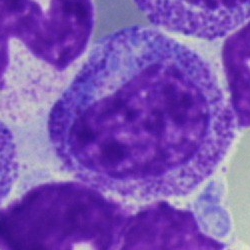
The cell is myelocyte.